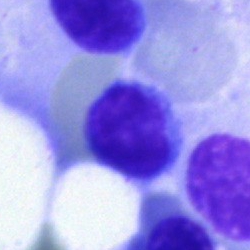Bone marrow smear showing a lymphocyte.